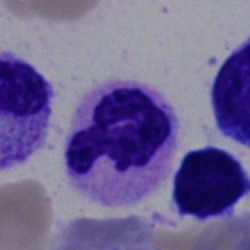 A neutrophil (segmented) on a bone marrow smear.